Bone marrow aspirate smear.
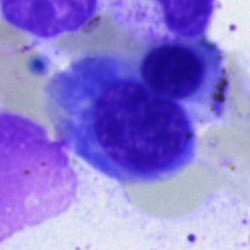{"cell_type": "normoblast", "lineage": "erythroid"}